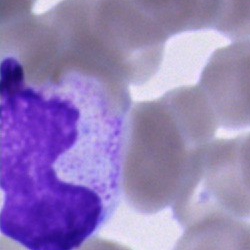
Showing an unidentifiable cell.